Bone marrow smear: 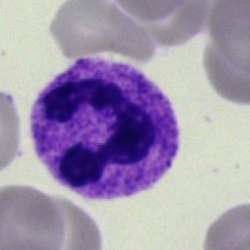

Classification = neutrophil (segmented).